Bone marrow smear — 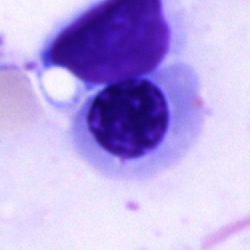
Specimen: bone marrow aspirate smear.
Cell type: nucleated red blood cell.
Lineage: erythroid.